May-Grünwald-Giemsa stain; bone marrow smear; cell of interest centered in the field — 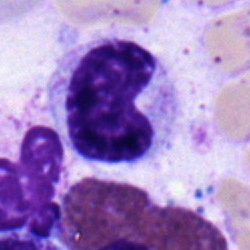 Classification: metamyelocyte.